Bone marrow smear: 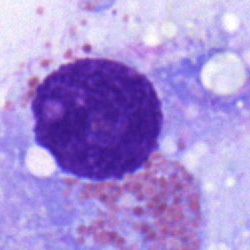 Q: Identify the cell.
A: This is an eosinophil.